Bone marrow aspirate smear: 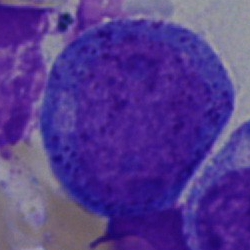
Impression → progranulocyte.